Bone marrow smear; May-Grünwald-Giemsa stain
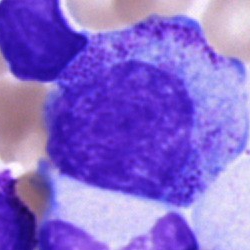 The cell shown is a progranulocyte.